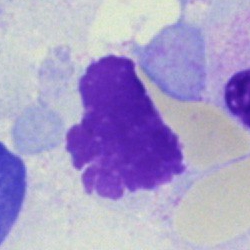

Cell type — artifact.